Bone marrow smear; brightfield microscopy, 40× oil immersion; 250 by 250 pixels.
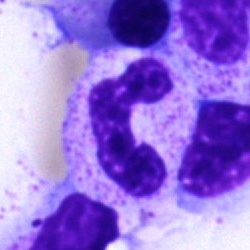Morphology consistent with a polymorphonuclear neutrophil.